Bone marrow smear: 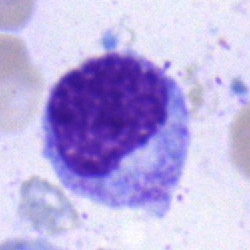

{"cell_type": "myelocyte"}